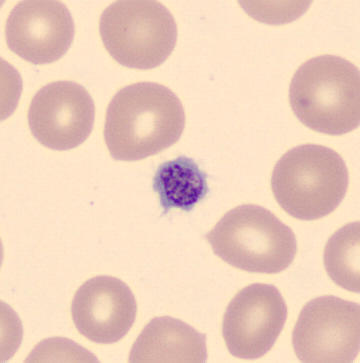Image: Peripheral blood smear.

Showing a platelet (thrombocyte).